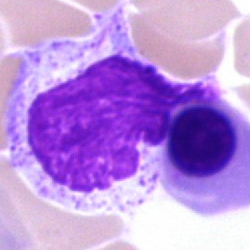Impression → unidentifiable cell.